Bone marrow aspirate smear
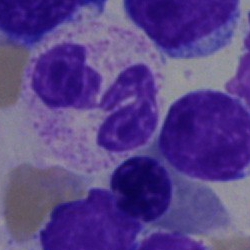 The cell shown is a neutrophil (segmented).